Bone marrow smear:
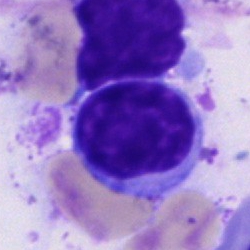
Q: Identify the cell.
A: A lymphocyte.